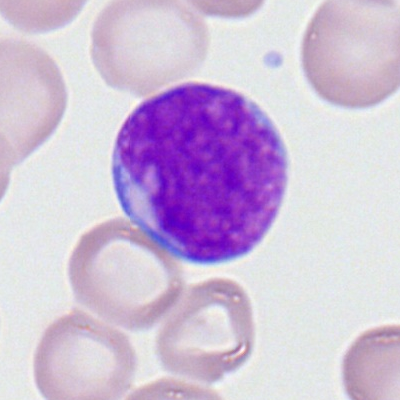 Single-cell crop from a peripheral blood smear: myeloid blast.